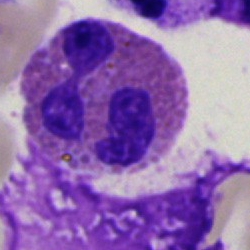The morphological class is eosinophilic granulocyte.